Peripheral blood smear.
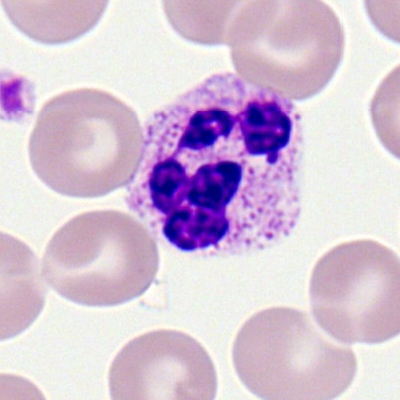
Classification — segmented neutrophil.